Bone marrow smear
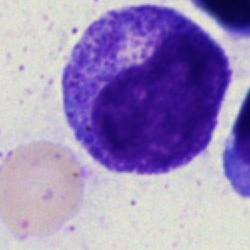 Morphology — promyelocyte.